Bone marrow smear — 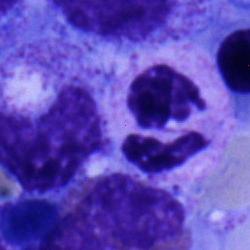
The cell shown is a polymorphonuclear neutrophil.